Peripheral blood smear. 400×400 px:
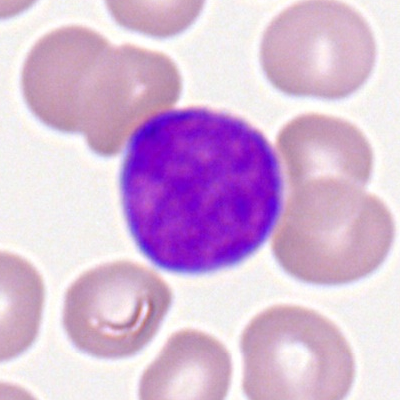The cell type is myeloid blast.